Bone marrow smear:
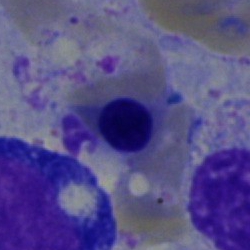

Showing a nucleated red blood cell.